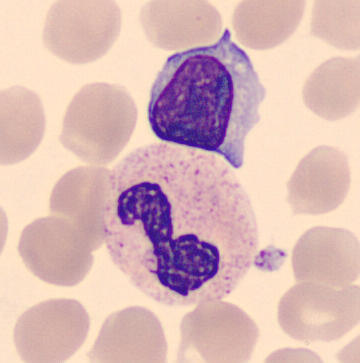 Image: Image size 360×363; peripheral blood film.

Q: Identify the cell.
A: Band-form neutrophil.